Bone marrow smear.
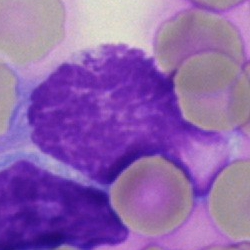Specimen: bone marrow smear.
Cell type: artefact.